250 by 250 pixels; bone marrow aspirate smear — 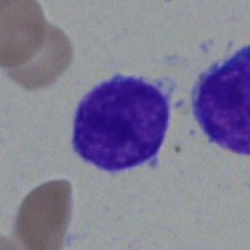 Showing a lymphocyte.